40× oil immersion; bone marrow aspirate smear; single-cell crop — 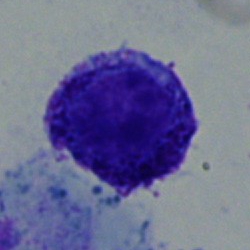
Showing a progranulocyte.